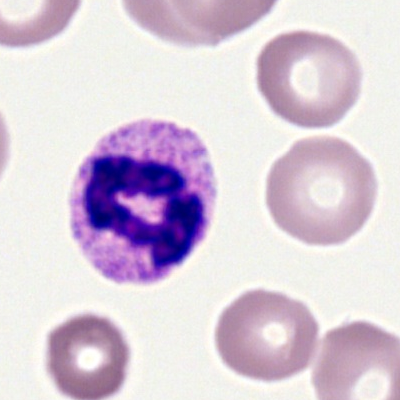Specimen: peripheral blood smear.
Morphological class: segmented neutrophil.
Lineage: myeloid.